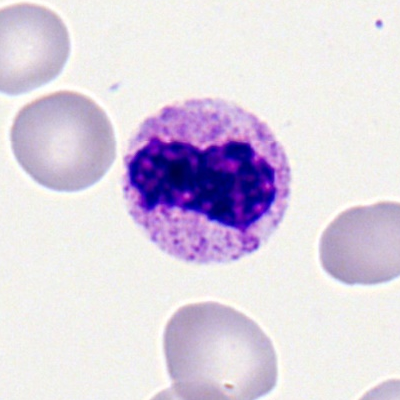 Specimen: peripheral blood film.
Cell: neutrophil (segmented).
Lineage: myeloid.